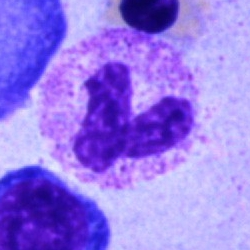
A polymorphonuclear neutrophil on a bone marrow smear.